Bone marrow aspirate smear — 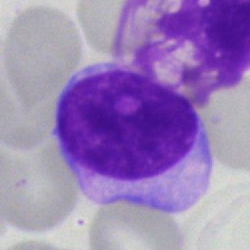A lymphocyte.